May-Grünwald-Giemsa/Pappenheim stain · bone marrow aspirate smear.
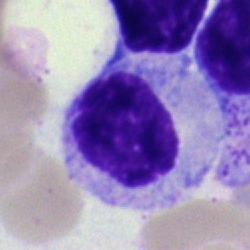Morphology consistent with a myelocyte.